Bone marrow smear.
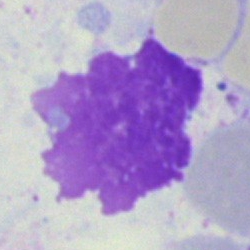Morphological class: artefact.